250×250; bone marrow aspirate smear
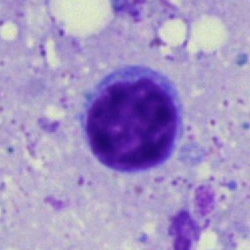 A lymphocyte.